Romanowsky stain. 400×400. Peripheral blood smear:
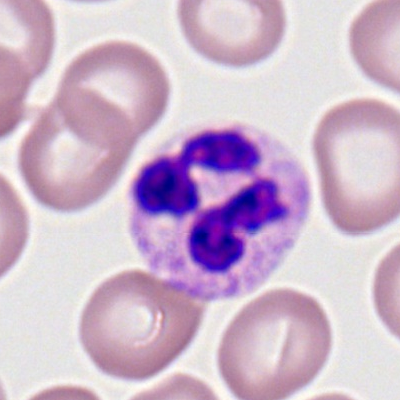 This is a neutrophil (segmented).